Bone marrow aspirate smear:
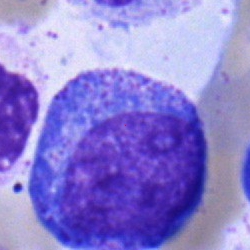
The cell shown is a promyelocyte.